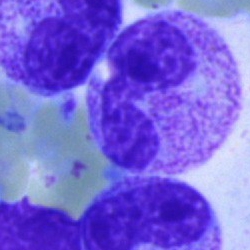Specimen: bone marrow smear.
Classification: segmented neutrophil.
Lineage: myeloid.